Bone marrow aspirate smear; image size 250×250
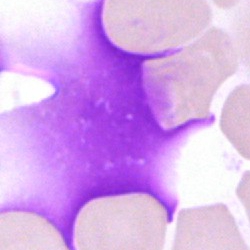 Showing an artifact.